Peripheral blood smear.
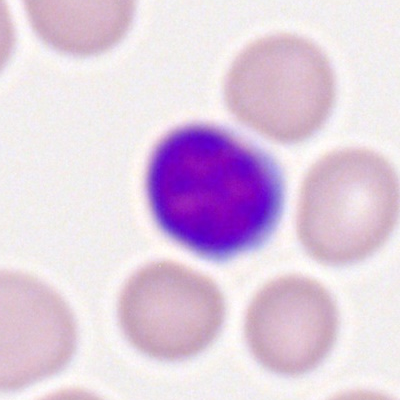Specimen: peripheral blood film.
Morphological class: typical lymphocyte.
Lineage: lymphoid.